Bone marrow smear · 40× objective, oil immersion · cell of interest centered in the field:
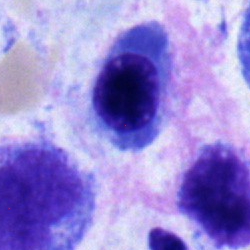Classification = polymorphonuclear neutrophil.